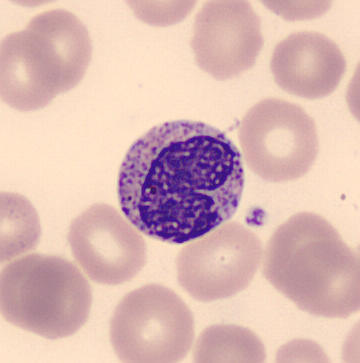Automated cell imaging (CellaVision DM96). Peripheral blood film. Morphology consistent with a metamyelocyte.